Bone marrow aspirate smear; brightfield microscopy, 40× oil immersion.
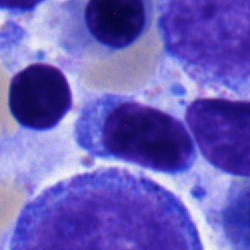 Morphology → lymphocyte.